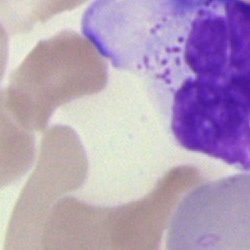 An artifact.